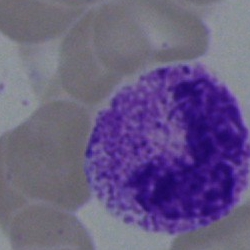 A band neutrophil.